Bone marrow aspirate smear · 40× objective, oil immersion · May-Grünwald-Giemsa/Pappenheim stain
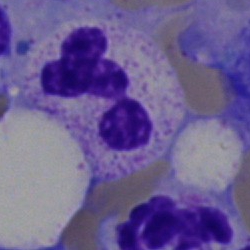

Q: Identify the cell.
A: A segmented neutrophil.